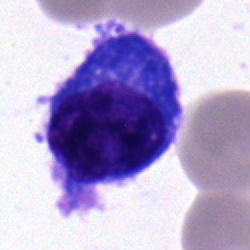 Bone marrow aspirate smear, cell at the center — plasmacyte.